Bone marrow smear.
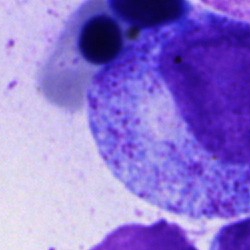
{"cell_type": "progranulocyte"}